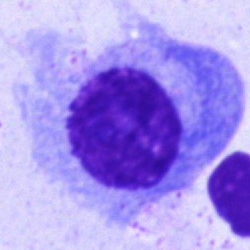

Impression — plasmacyte.